Bone marrow smear: 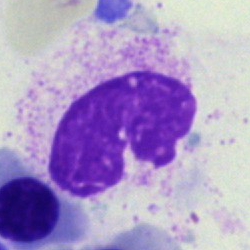 Specimen: bone marrow smear.
Cell: artefact.